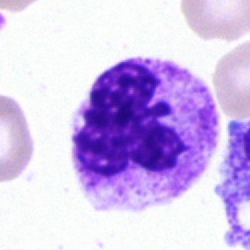

A polymorphonuclear neutrophil.